Bone marrow smear
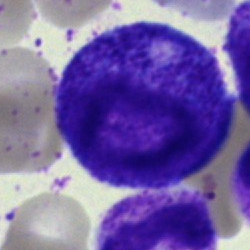

Classification = progranulocyte.